Field centered on one cell · bone marrow smear:
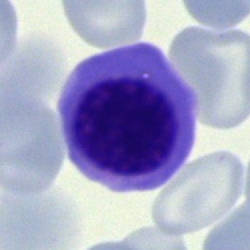
Specimen: bone marrow aspirate smear.
Cell: normoblast.
Lineage: erythroid.